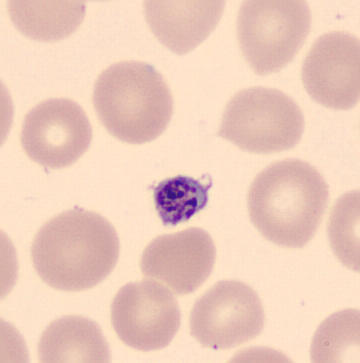Q: What is shown here?
A: Platelet (thrombocyte).
Peripheral blood film.